Bone marrow smear: 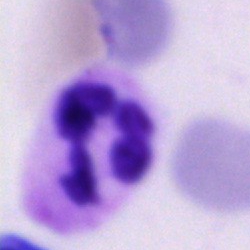

Classification = neutrophil (segmented).